Bone marrow aspirate smear · 250×250 px · MGG-stained
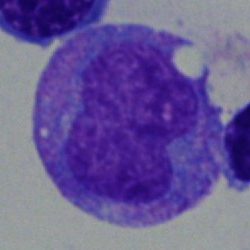 Morphology consistent with a monocyte.